Pappenheim-stained. Bone marrow smear — 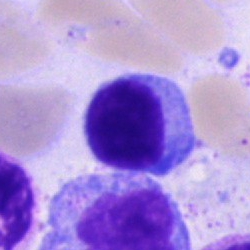
Impression — lymphocyte.